Bone marrow smear; MGG-stained.
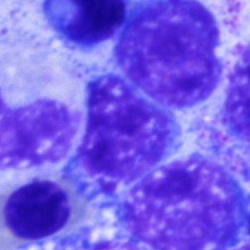
The cell shown is a lymphocyte.